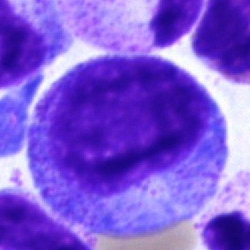 Morphology → progranulocyte.